Pappenheim-stained. Bone marrow smear — 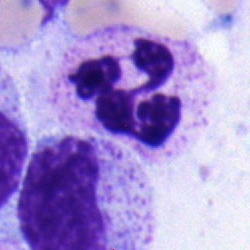

Specimen: bone marrow aspirate smear.
Morphological class: neutrophil (segmented).
Lineage: myeloid.